Single-cell crop. Bone marrow smear:
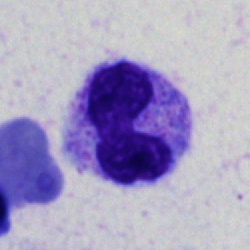 Q: What cell is this?
A: This is a band neutrophil.